Bone marrow aspirate smear; image size 250×250 — 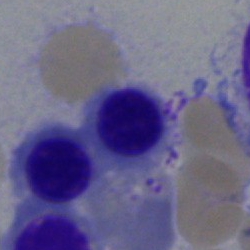

Q: What type of cell is this?
A: This is an erythroblast.